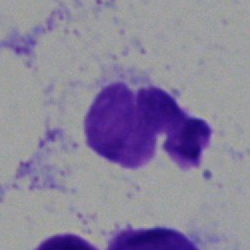 Morphological class: artifact.